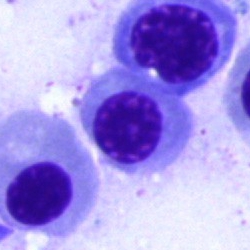
A normoblast on a bone marrow smear.